Pappenheim-stained · bone marrow aspirate smear.
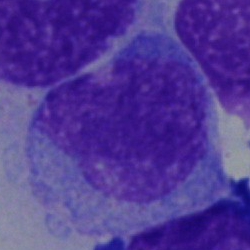 Progranulocyte.